Peripheral blood film.
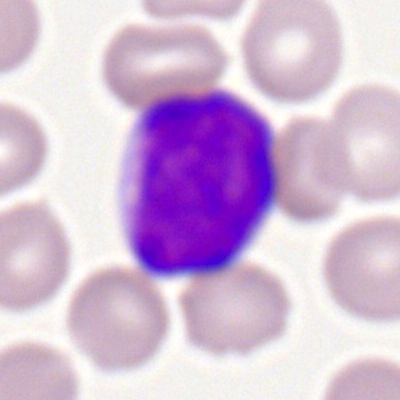

{"cell_type": "myeloblast"}